Bone marrow aspirate smear:
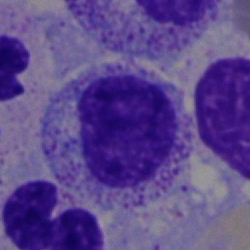 Q: What cell is this?
A: It is a myelocyte.